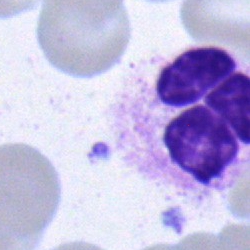
Q: What cell is this?
A: Segmented neutrophil.